Peripheral blood smear — 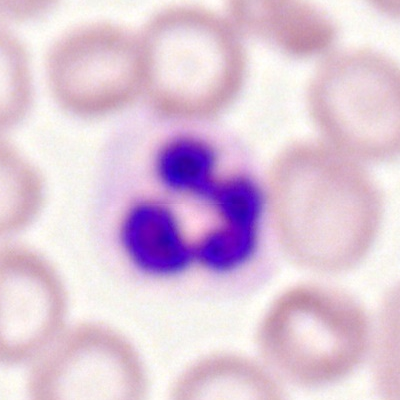Q: Identify the cell.
A: It is a polymorphonuclear neutrophil.